Bone marrow aspirate smear
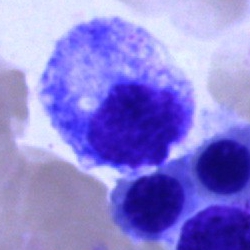
A progranulocyte.